Bone marrow aspirate smear. Pappenheim-stained
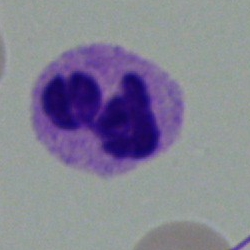Specimen: bone marrow smear.
Morphological class: polymorphonuclear neutrophil.
Lineage: myeloid.